Bone marrow smear:
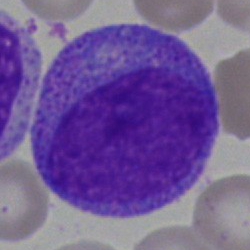
Classification = promyelocyte.